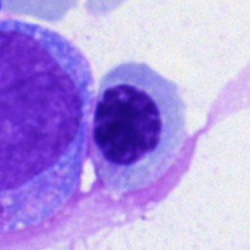 Cell: nucleated red cell.